Bone marrow smear. 250×250 px: 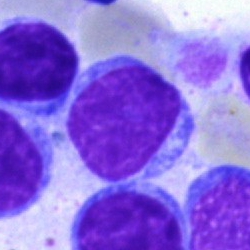

Lymphocyte.